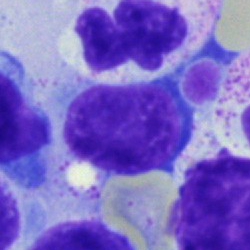
Single-cell crop from a bone marrow smear: normoblast.